40× oil immersion · bone marrow smear:
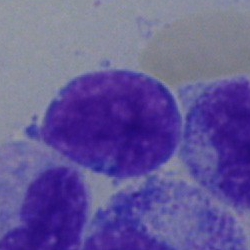

The cell shown is a lymphocyte.